40× objective, oil immersion. Bone marrow smear: 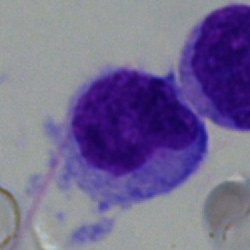 Cell — hairy cell.